Bone marrow aspirate smear.
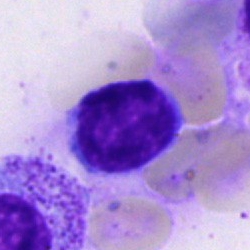Impression — lymphocyte.